Bone marrow smear. Brightfield microscopy, 40× oil immersion: 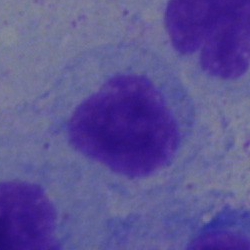Specimen: bone marrow aspirate smear.
Morphological class: myelocyte.